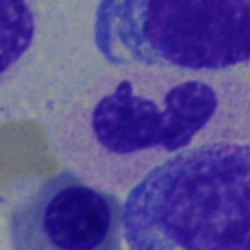{"cell_type": "polymorphonuclear neutrophil", "lineage": "myeloid"}